Bone marrow aspirate smear.
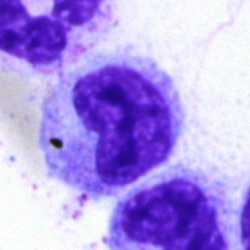 This is a metamyelocyte.